Bone marrow aspirate smear.
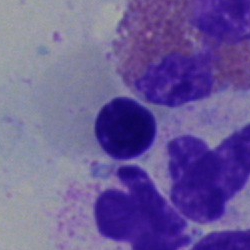

Cell at the center identified as a normoblast.